Bone marrow smear:
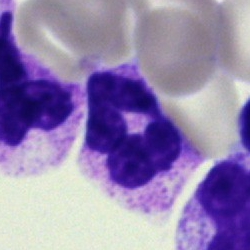Cell at the center identified as a segmented neutrophil.